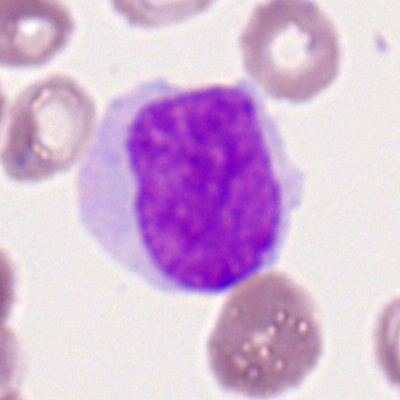
Q: What type of cell is this?
A: It is a monocyte.